Peripheral blood film.
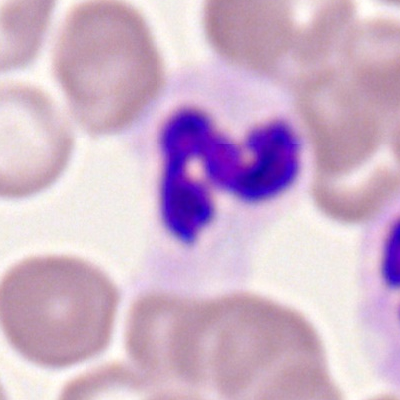Morphological class = neutrophil (segmented).